Peripheral blood smear
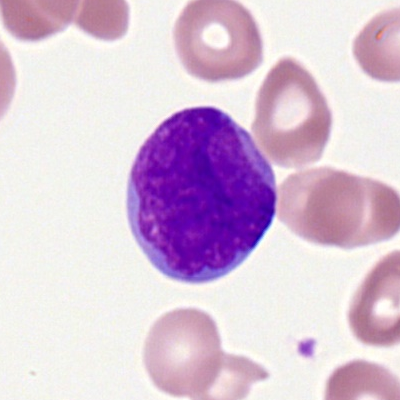Specimen: peripheral blood smear.
Morphological class: myeloblast.